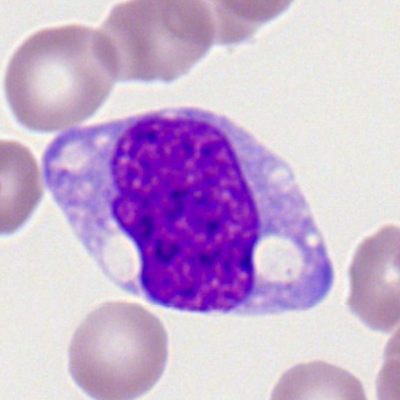 Specimen: peripheral blood smear.
Morphological class: monocyte.
Lineage: myeloid.